Bone marrow smear — 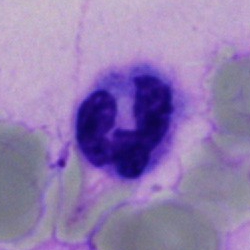

Morphology — polymorphonuclear neutrophil.